Bone marrow smear · cell of interest centered in the field:
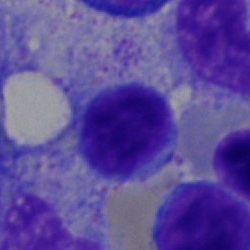 Cell type — lymphocyte.